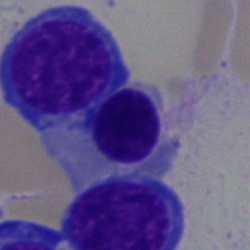Classification — nucleated red blood cell.